Bone marrow smear:
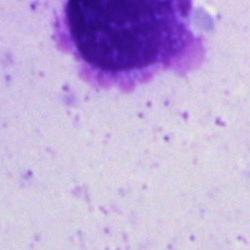Classification — artefact.